Bone marrow aspirate smear: 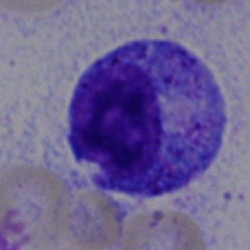 Morphological class — progranulocyte.